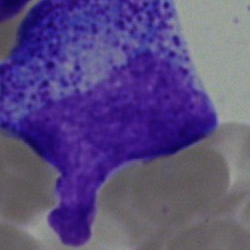
Specimen: bone marrow aspirate smear.
Cell: progranulocyte.
Lineage: myeloid.